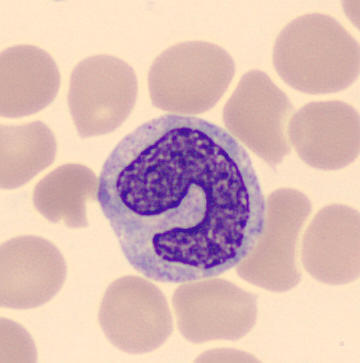Peripheral blood smear showing a monocyte.